Pappenheim-stained; bone marrow aspirate smear — 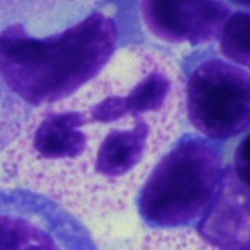 Morphology → polymorphonuclear neutrophil.